Peripheral blood film:
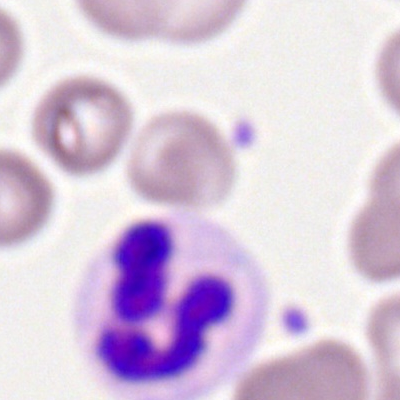 Polymorphonuclear neutrophil.